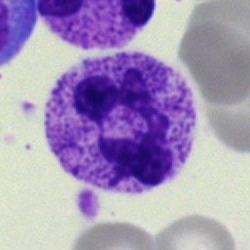 Specimen: bone marrow aspirate smear.
Cell: polymorphonuclear neutrophil.
Lineage: myeloid.